Field centered on one cell · bone marrow aspirate smear · image size 250×250:
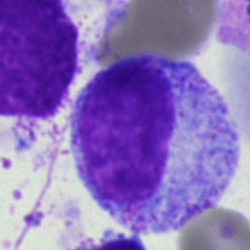 Q: What is shown here?
A: This is a myelocyte.